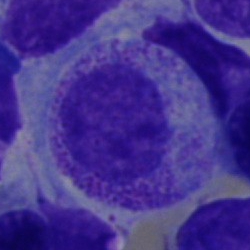 Q: Which cell type is shown here?
A: It is a myelocyte.